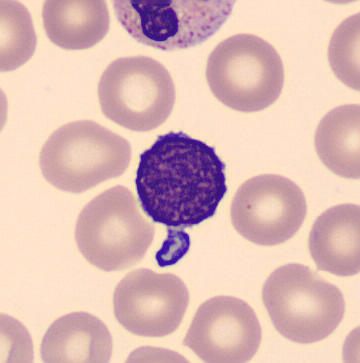 Peripheral blood smear showing a lymphocyte.